Bone marrow aspirate smear:
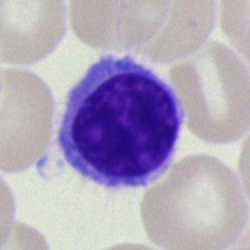

Impression — lymphocyte.